Bone marrow smear — 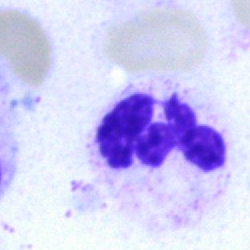

Morphological class = polymorphonuclear neutrophil.